40× objective, oil immersion. Bone marrow aspirate smear. Single-cell crop — 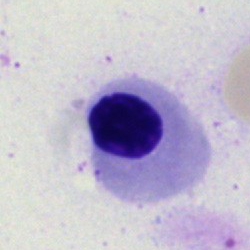

Morphological class = nucleated red cell.